40× objective, oil immersion. 250 by 250 pixels. Bone marrow aspirate smear.
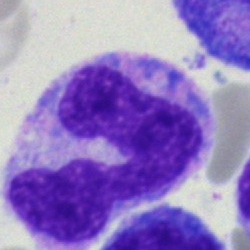
Morphological class: monocyte.